Bone marrow smear — 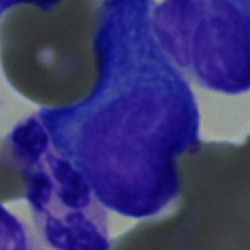 Classification: plasma cell.